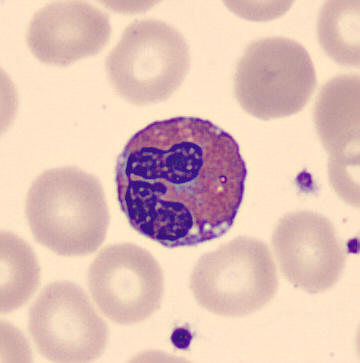Impression — eosinophilic granulocyte.